MGG-stained · 250 by 250 pixels · bone marrow smear: 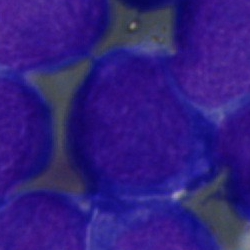

This is a blast cell.